Bone marrow aspirate smear: 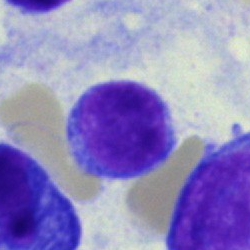Morphology — lymphocyte.